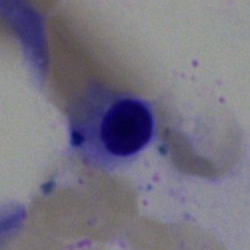

A nucleated red cell.